May-Grünwald-Giemsa/Pappenheim stain · bone marrow aspirate smear:
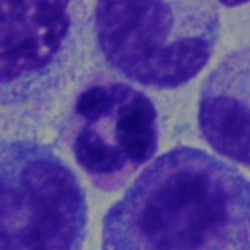

Cell at the center identified as a segmented neutrophil.